Cropped around one cell; bone marrow smear:
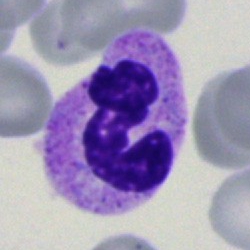

Specimen: bone marrow aspirate smear.
Cell type: polymorphonuclear neutrophil.
Lineage: myeloid.